40× objective, oil immersion; bone marrow aspirate smear: 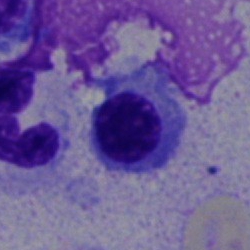Q: Which cell type is shown here?
A: Normoblast.